Bone marrow smear · image size 250×250:
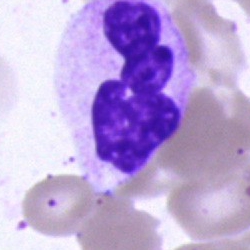The morphological class is neutrophil (segmented).